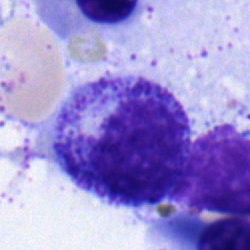
Bone marrow smear showing a myelocyte.